250×250 px; bone marrow aspirate smear:
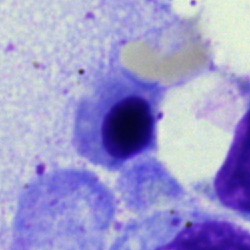Cell — normoblast.